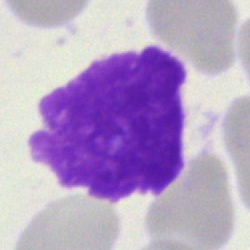 The cell type is basket cell.